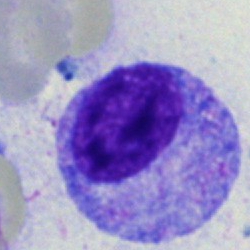
This is a promyelocyte.